Bone marrow smear — 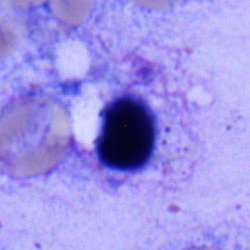
A lymphocyte.